Bone marrow aspirate smear:
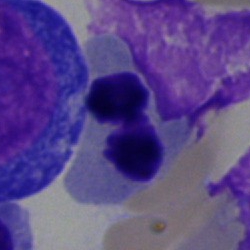 Cell = erythroblast.